Bone marrow aspirate smear
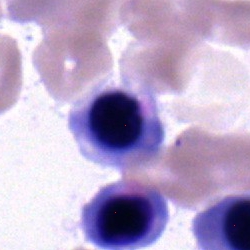 Q: What is shown here?
A: This is a nucleated red blood cell.